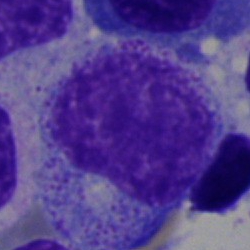 Promyelocyte.